250×250 px · bone marrow aspirate smear:
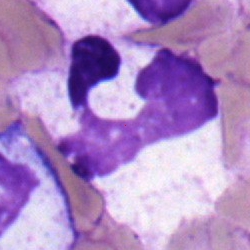
Specimen: bone marrow aspirate smear.
Classification: segmented neutrophil.
Lineage: myeloid.